Bone marrow smear; May-Grünwald-Giemsa stain: 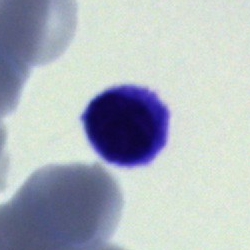The cell shown is an artefact.